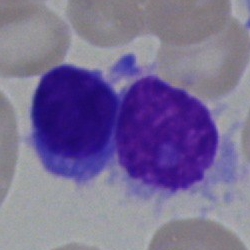Bone marrow aspirate smear, cell at the center — plasma cell.